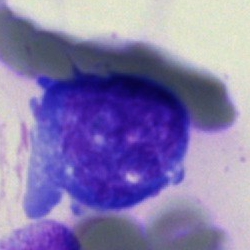

Q: What is the morphological classification of this cell?
A: Blast.